Bone marrow smear. Brightfield, 40× oil-immersion objective:
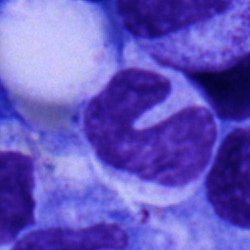 Morphological class = band neutrophil.